Peripheral blood film
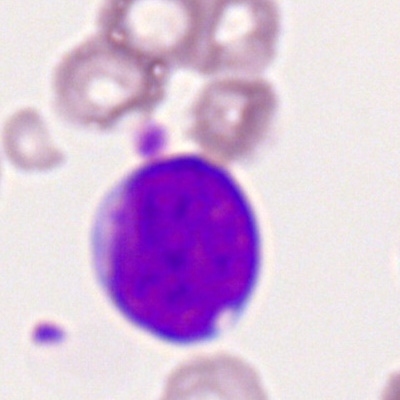
A myeloid blast.